Bone marrow aspirate smear — 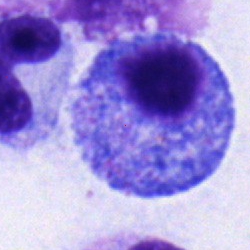The morphological class is promyelocyte.